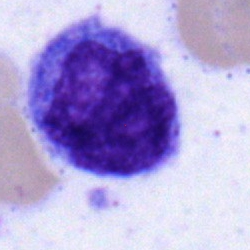

Q: What is the morphological classification of this cell?
A: A blast.